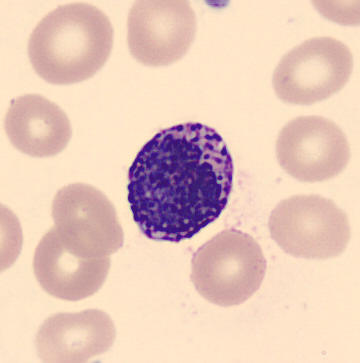
Acquisition: CellaVision DM96 digital cell image. Peripheral blood smear. Single-cell crop. The cell type is basophil.